Bone marrow smear: 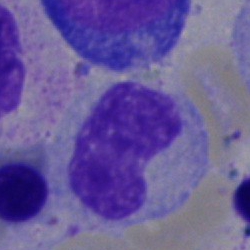Band-form neutrophil.